Brightfield microscopy, 40× oil immersion. Image size 250×250. Bone marrow smear:
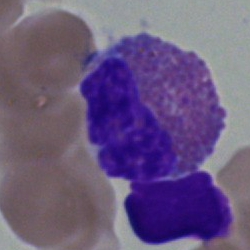 Eosinophilic granulocyte.